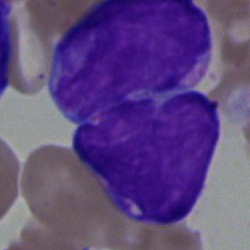 Cell at the center identified as a blast.